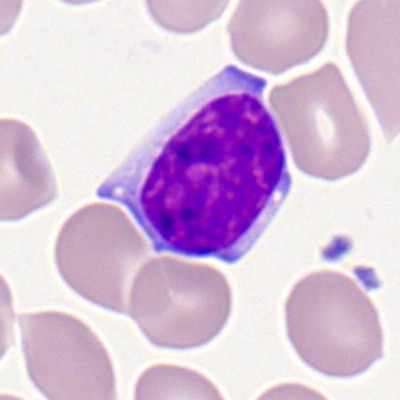

Cell at the center identified as a typical lymphocyte.